Bone marrow smear. 250×250:
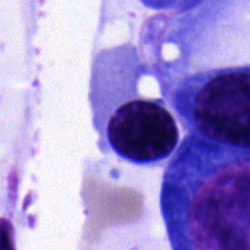

Specimen: bone marrow aspirate smear.
Cell type: nucleated red blood cell.
Lineage: erythroid.